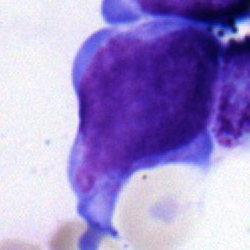
Bone marrow aspirate smear, cell at the center — blast.